Single-cell crop; bone marrow aspirate smear:
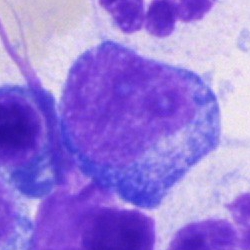
Showing a blast cell.